Bone marrow smear.
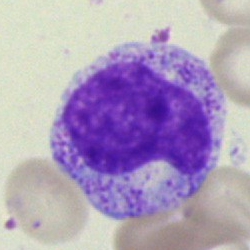Morphology — myelocyte.